Image size 250×250. Bone marrow aspirate smear:
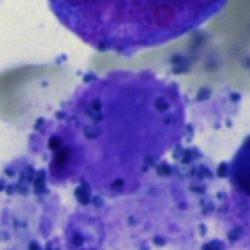Morphological class: other cell type.